Bone marrow smear
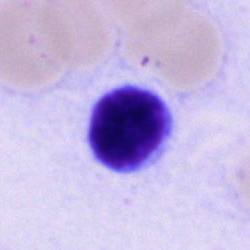 Q: Identify the cell.
A: This is a lymphocyte.